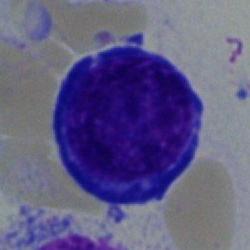

Q: What is shown here?
A: A normoblast.